Bone marrow smear.
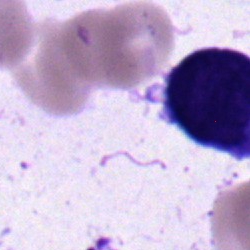Specimen: bone marrow aspirate smear.
Morphological class: blast.